Peripheral blood film:
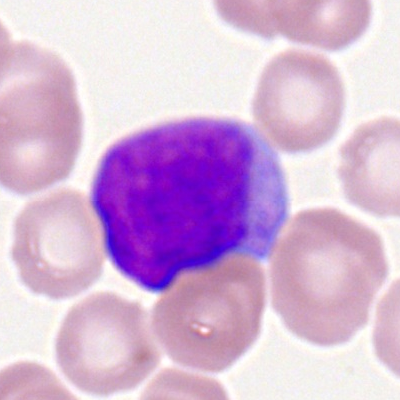Q: What is shown here?
A: This is a myeloid blast.